Bone marrow aspirate smear:
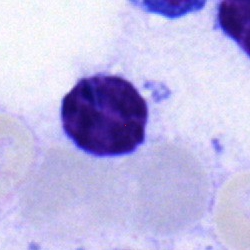 Morphology consistent with a lymphocyte.